Peripheral blood smear: 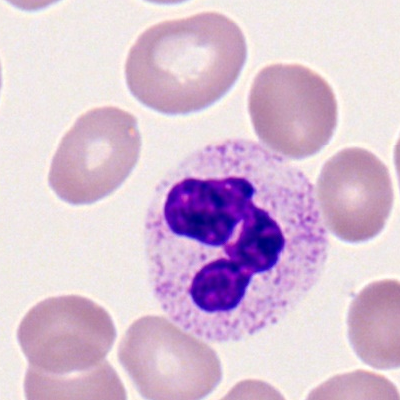

Q: Identify the cell.
A: A polymorphonuclear neutrophil.